Bone marrow aspirate smear — 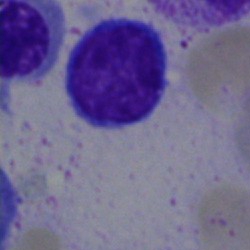
Morphology — lymphocyte.